Bone marrow smear
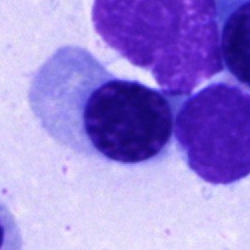
Nucleated red cell.